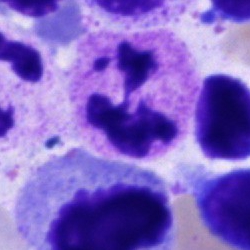 Specimen: bone marrow aspirate smear.
Morphological class: segmented neutrophil.